Bone marrow aspirate smear: 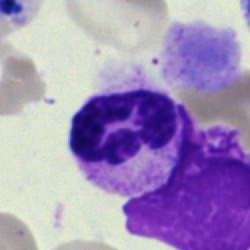

Classification = segmented neutrophil.